100× oil immersion, 14.14 px/µm · peripheral blood smear:
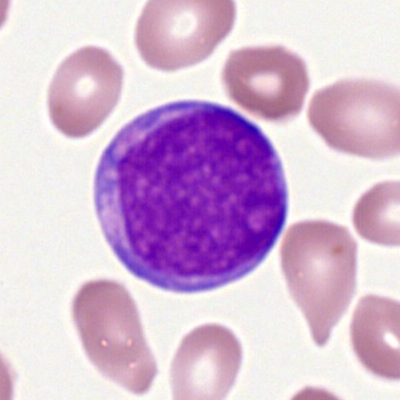

The classification is myeloid blast.